Brightfield, 100× oil-immersion objective. Peripheral blood smear.
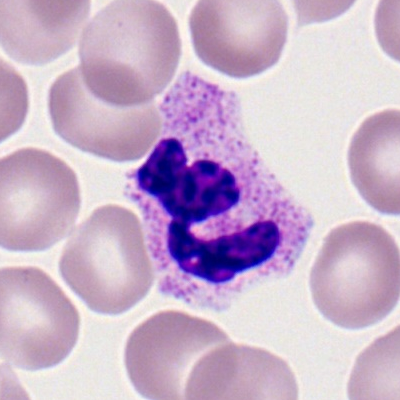 The classification is segmented neutrophil.